Bone marrow smear: 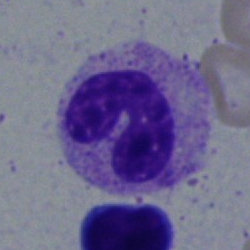Specimen: bone marrow aspirate smear.
Classification: neutrophil (band).
Lineage: myeloid.